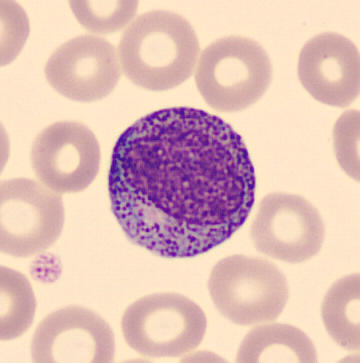Preparation: Peripheral blood film.
Impression — promyelocyte.